40× objective, oil immersion; bone marrow aspirate smear: 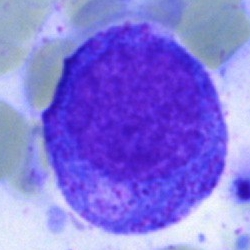 {"cell_type": "progranulocyte", "lineage": "myeloid"}